Bone marrow smear; 250 by 250 pixels.
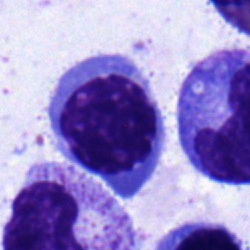 Nucleated red blood cell.